Bone marrow aspirate smear:
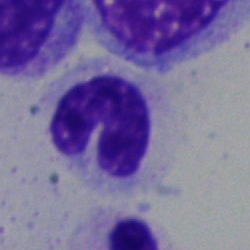
A band-form neutrophil.